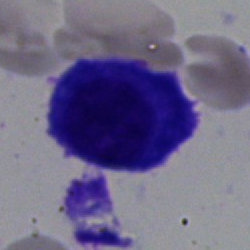
Morphology consistent with a plasma cell.